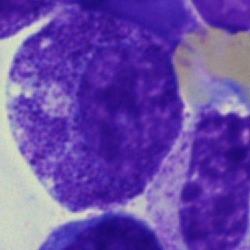

The cell type is promyelocyte.